Bone marrow aspirate smear. Pappenheim-stained — 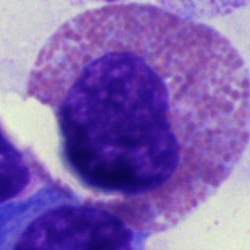
Specimen: bone marrow smear.
Morphological class: eosinophilic granulocyte.
Lineage: myeloid.